Bone marrow smear: 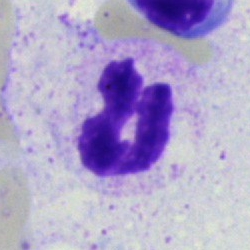

A neutrophil (segmented).